Bone marrow aspirate smear.
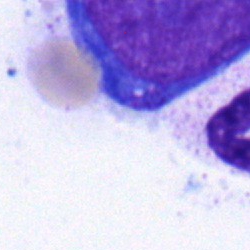 Impression — blast cell.